Romanowsky-stained · peripheral blood smear — 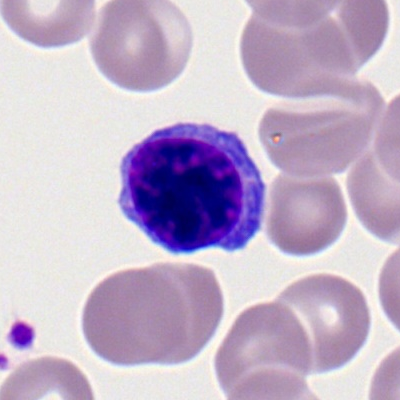
Typical lymphocyte.